Bone marrow aspirate smear · 40× oil immersion — 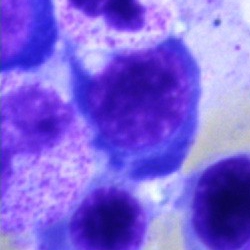
A nucleated red cell.